Bone marrow smear: 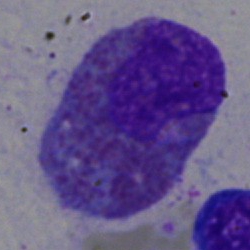
{"cell_type": "eosinophil", "lineage": "myeloid"}